Bone marrow aspirate smear:
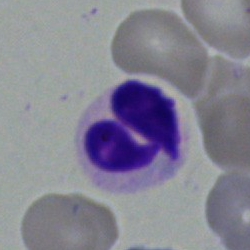

Cell at the center identified as a polymorphonuclear neutrophil.